Bone marrow aspirate smear:
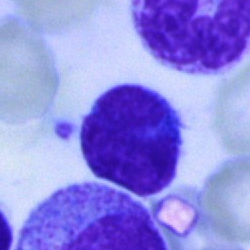 Impression — lymphocyte.